Bone marrow smear. Image size 250×250
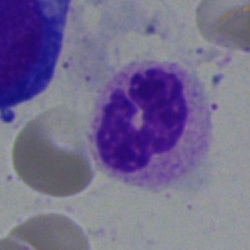 The cell shown is a polymorphonuclear neutrophil.